Pappenheim-stained; single-cell crop; bone marrow aspirate smear
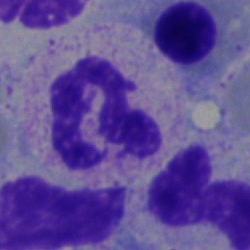

The cell shown is a neutrophil (segmented).